Field centered on one cell · bone marrow aspirate smear
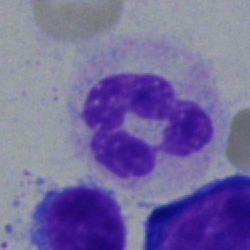
Impression — polymorphonuclear neutrophil.